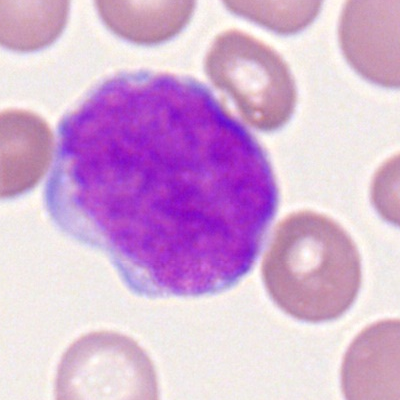 Classification: myeloid blast.